Bone marrow aspirate smear.
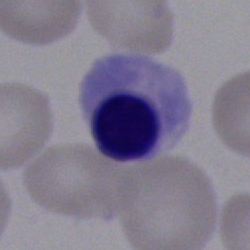
Showing a nucleated red blood cell.